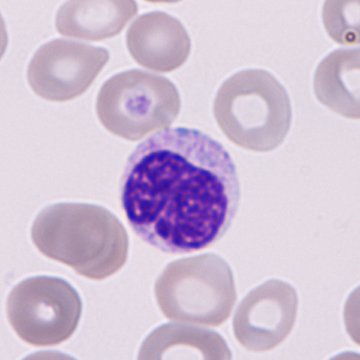
Cell — immature granulocyte.